Bone marrow aspirate smear; 250×250; brightfield, 40× oil-immersion objective.
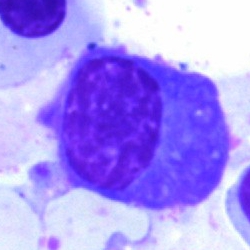 Morphological class = plasmacyte.